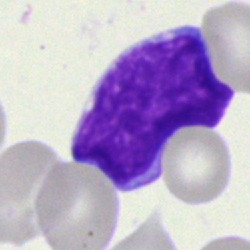
Q: What is the morphological classification of this cell?
A: It is a blast.